Bone marrow smear:
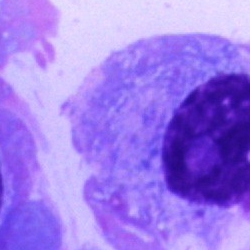 Cell type — plasmacyte.